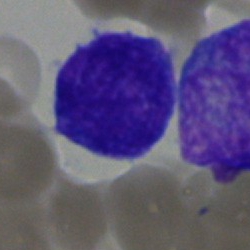
Cell = blast cell.